Brightfield, 40× oil-immersion objective. Single-cell crop. Bone marrow aspirate smear
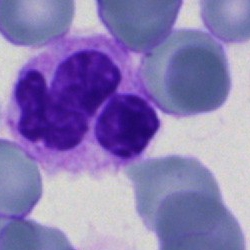 Neutrophil (segmented).